Bone marrow aspirate smear.
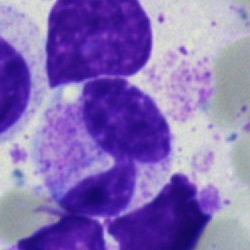
Specimen: bone marrow smear.
Cell type: segmented neutrophil.
Lineage: myeloid.